Bone marrow smear.
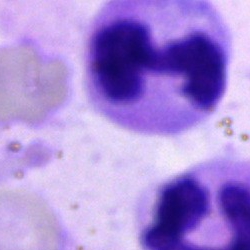 The cell type is polymorphonuclear neutrophil.